Peripheral blood film; Romanowsky stain: 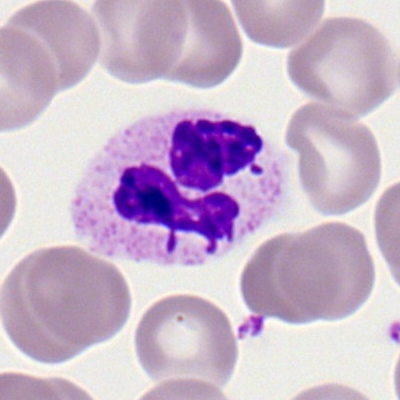

Q: Which cell type is shown here?
A: It is a polymorphonuclear neutrophil.